Bone marrow smear:
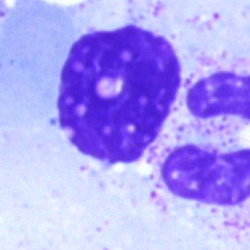
This is an artefact.